Bone marrow smear
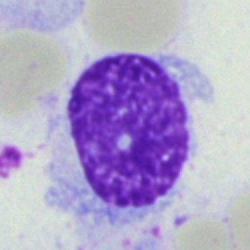 An artifact.